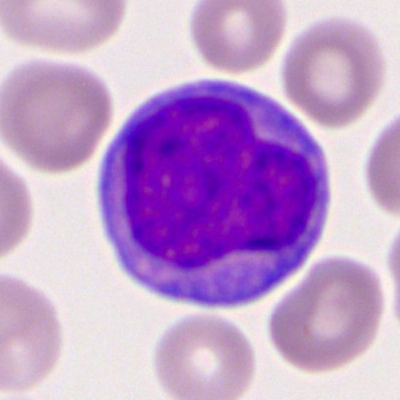
Cell at the center identified as a myeloblast.